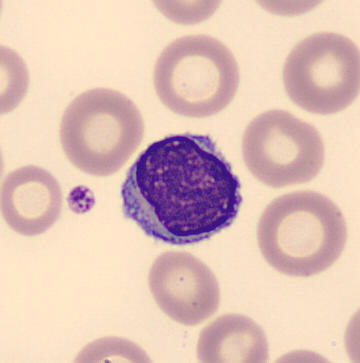
Preparation: MGG-stained; peripheral blood smear.
Showing a lymphocyte.